Image size 250×250 · bone marrow smear
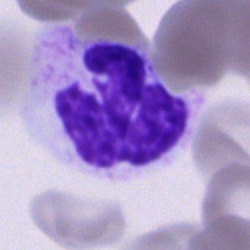Specimen: bone marrow aspirate smear.
Classification: neutrophil (segmented).
Lineage: myeloid.